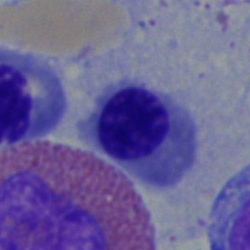

Morphology consistent with a normoblast.